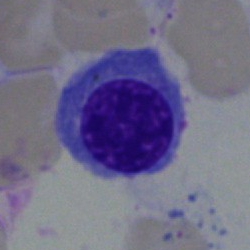

An erythroblast.